Bone marrow smear.
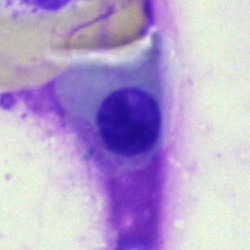Q: Identify the cell.
A: Nucleated red blood cell.